Bone marrow aspirate smear.
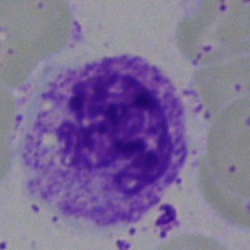
Morphology consistent with a segmented neutrophil.